Brightfield, 40× oil-immersion objective · bone marrow smear · 250×250 px — 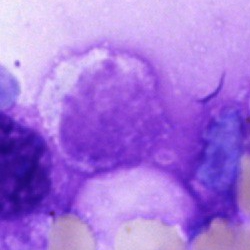
Q: What is shown here?
A: An artifact.